Brightfield, 40× oil-immersion objective · bone marrow aspirate smear:
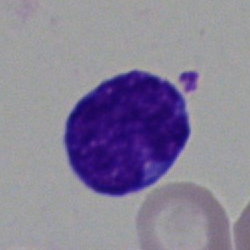Specimen: bone marrow smear.
Cell type: blast cell.